Bone marrow smear; 250×250: 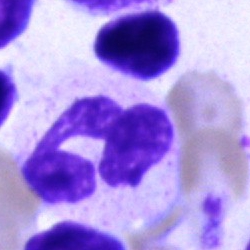
Segmented neutrophil.